Peripheral blood smear: 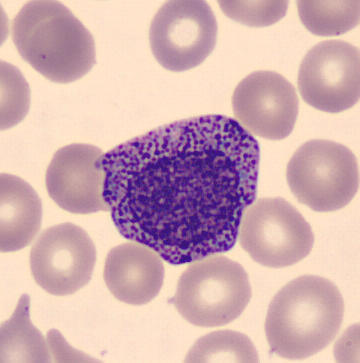
Morphology → promyelocyte.